Bone marrow aspirate smear.
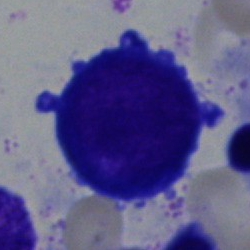
A pronormoblast.